Bone marrow aspirate smear: 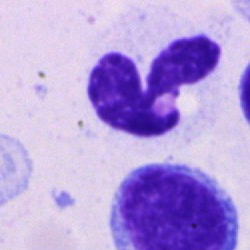 Specimen: bone marrow aspirate smear.
Classification: polymorphonuclear neutrophil.
Lineage: myeloid.